Bone marrow aspirate smear:
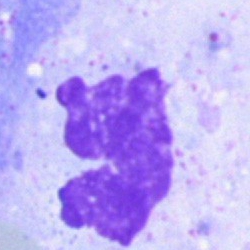Impression → artefact.